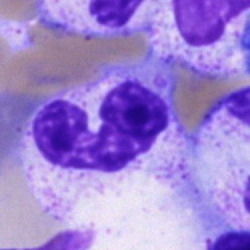A band-form neutrophil on a bone marrow smear.